MGG-stained · 250 by 250 pixels · bone marrow smear
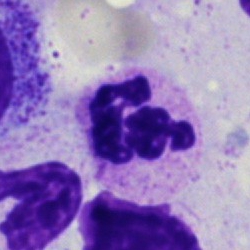Showing a segmented neutrophil.